Bone marrow smear:
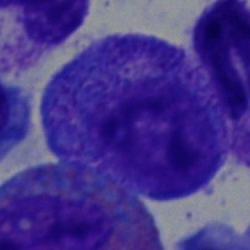The cell shown is a progranulocyte.